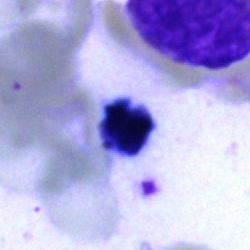 Showing an artifact.